Bone marrow aspirate smear — 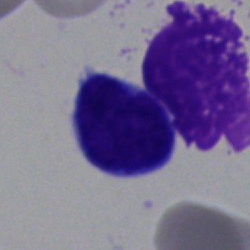
Morphology consistent with a lymphocyte.